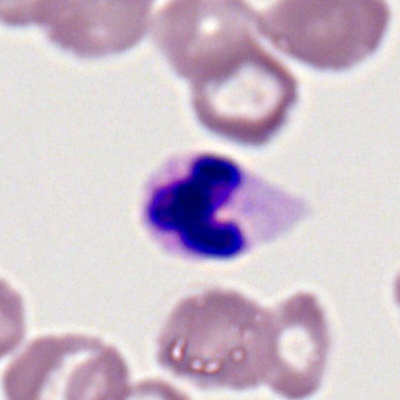
The morphological class is segmented neutrophil.